Bone marrow aspirate smear.
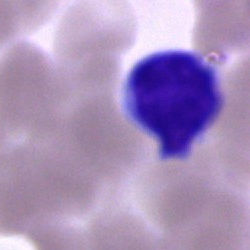

Classification = unidentifiable cell.